Bone marrow aspirate smear; MGG-stained
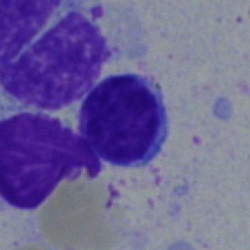The cell shown is a lymphocyte.